Bone marrow smear · 40× objective, oil immersion.
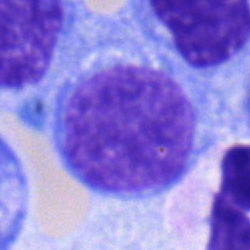
Q: What is shown here?
A: This is a blast cell.